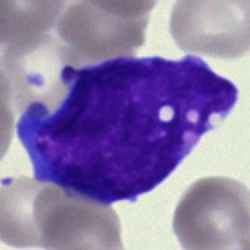 A blast.